Bone marrow smear:
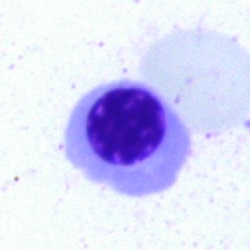Morphology → erythroblast.